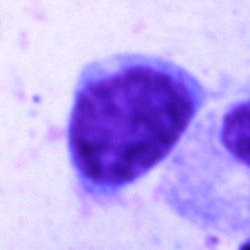The morphological class is lymphocyte.